Bone marrow smear:
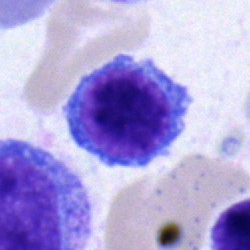

Cell at the center identified as a lymphocyte.